Bone marrow aspirate smear
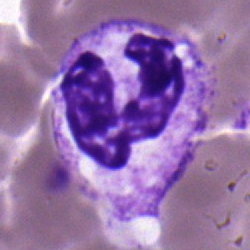
The cell shown is a neutrophil (segmented).